Bone marrow smear:
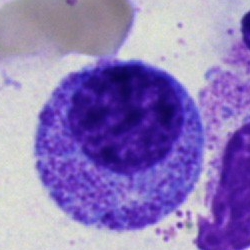
This is a promyelocyte.